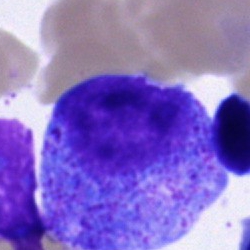

Cell type = progranulocyte.